Bone marrow smear. 40× objective, oil immersion.
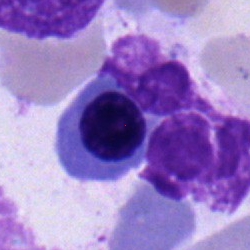 Showing a nucleated red cell.